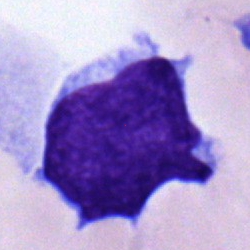

Cell at the center identified as a blast.